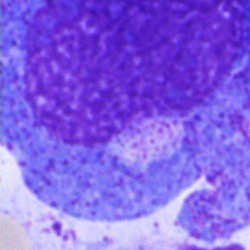

The classification is promyelocyte.